Peripheral blood smear:
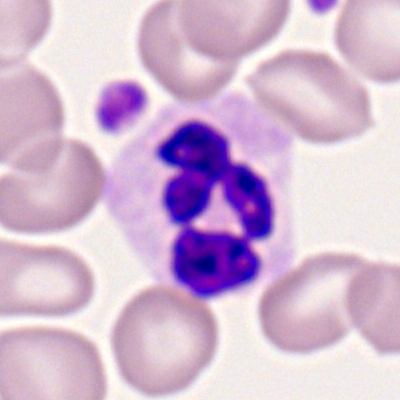
Specimen: peripheral blood film.
Cell type: neutrophil (segmented).